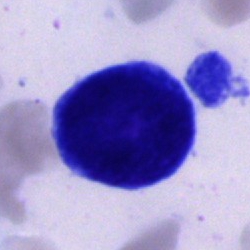Specimen: bone marrow smear.
Classification: unidentifiable cell.